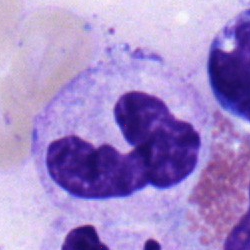The cell shown is a neutrophil (band).